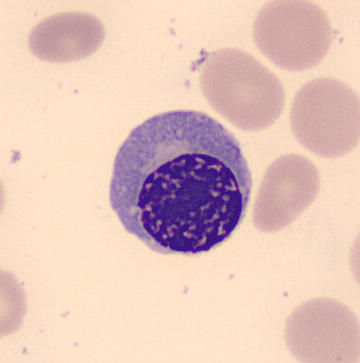
Morphology consistent with a nucleated red blood cell.